250×250; bone marrow smear — 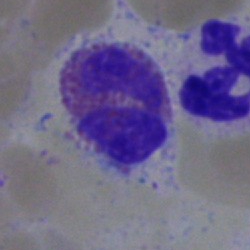

Morphology → eosinophilic granulocyte.